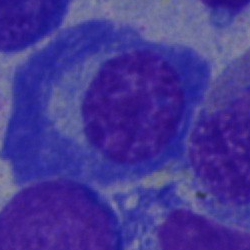

Cell type — plasmacyte.